Peripheral blood smear.
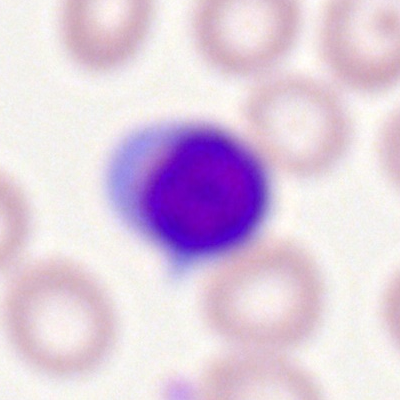The cell is lymphocyte.